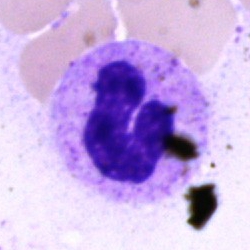

Morphological class: band-form neutrophil.